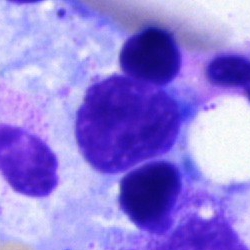

Bone marrow aspirate smear, cell at the center — artefact.